Bone marrow aspirate smear
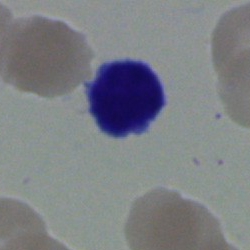

{"cell_type": "lymphocyte", "lineage": "lymphoid"}